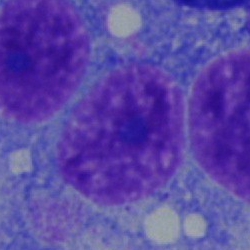
Morphological class: plasmacyte.